Bone marrow aspirate smear — 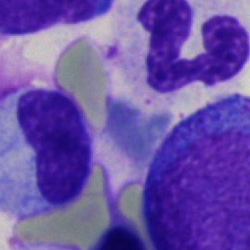

Showing a neutrophil (segmented).